Bone marrow smear; cropped around one cell:
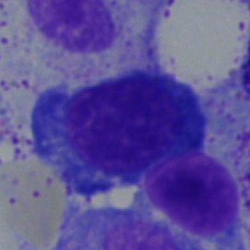Cell at the center identified as a proerythroblast.